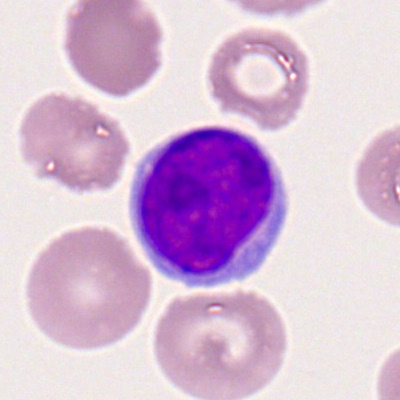Cell = typical lymphocyte.